Bone marrow smear — 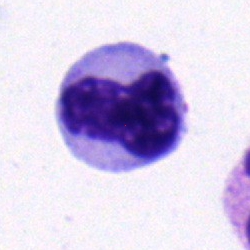 Cell: stab cell.